Brightfield microscopy, 40× oil immersion · bone marrow smear · 250×250.
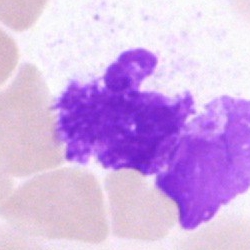

Q: What is shown here?
A: This is an artefact.